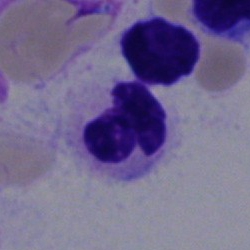Q: Identify the cell.
A: A neutrophil (segmented).